40× objective, oil immersion. Bone marrow smear
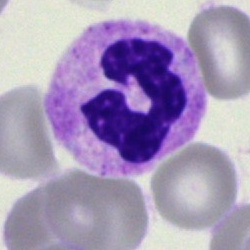

Q: What cell is this?
A: It is a segmented neutrophil.